Bone marrow aspirate smear: 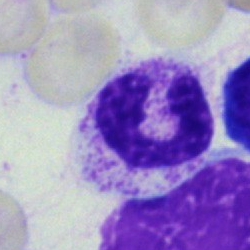
Cell — band-form neutrophil.